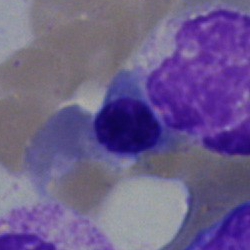Q: What type of cell is this?
A: It is a nucleated red blood cell.